Bone marrow smear:
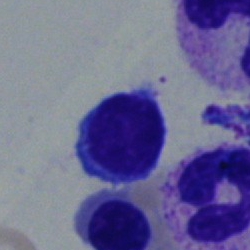Morphology — lymphocyte.